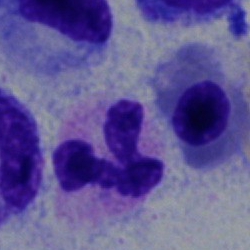Cell — neutrophil (segmented).